Bone marrow smear. May-Grünwald-Giemsa stain:
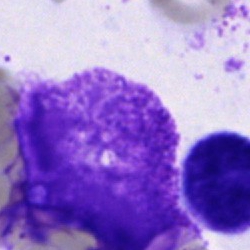The cell type is artifact.